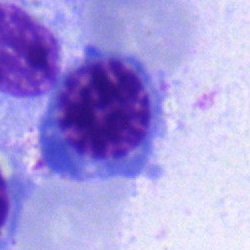
{"cell_type": "nucleated red cell", "lineage": "erythroid"}